Bone marrow aspirate smear · May-Grünwald-Giemsa/Pappenheim stain.
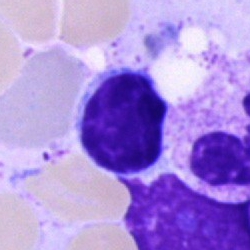

Morphology — lymphocyte.